Bone marrow smear:
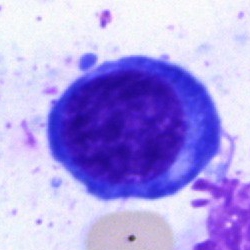

Impression — nucleated red cell.